Bone marrow smear · brightfield, 40× oil-immersion objective · 250 by 250 pixels.
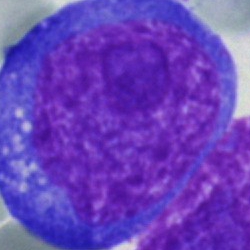
{"cell_type": "blast"}